Bone marrow aspirate smear:
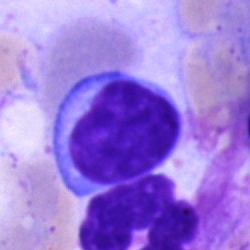Specimen: bone marrow aspirate smear.
Classification: lymphocyte.
Lineage: lymphoid.